Bone marrow smear.
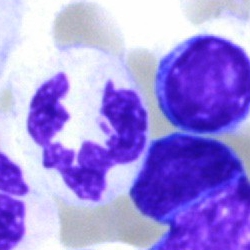

Neutrophil (segmented).